250×250; 40× objective, oil immersion; bone marrow smear
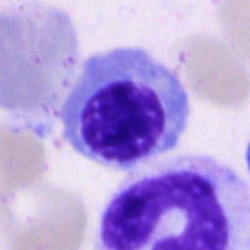

Impression → nucleated red cell.